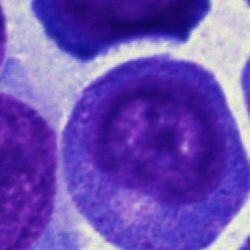 The cell shown is a progranulocyte.